Field centered on one cell; May-Grünwald-Giemsa/Pappenheim stain; bone marrow aspirate smear:
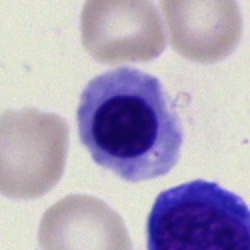
Showing a nucleated red cell.